MGG-stained; bone marrow aspirate smear — 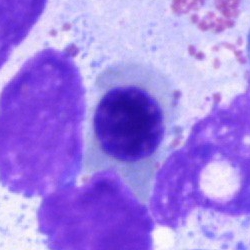 This is a nucleated red blood cell.